Bone marrow smear.
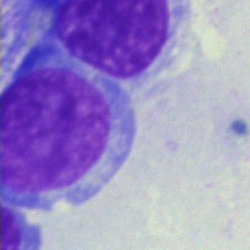 Q: What is the morphological classification of this cell?
A: A blast.